Peripheral blood film · 100× objective, oil immersion:
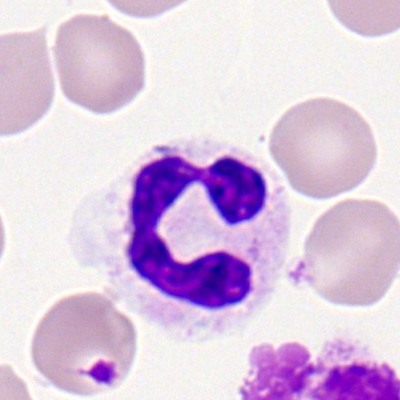

A neutrophil (segmented).